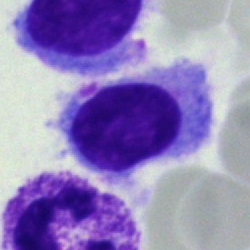

The cell is hairy cell.